Bone marrow aspirate smear. Image size 250×250:
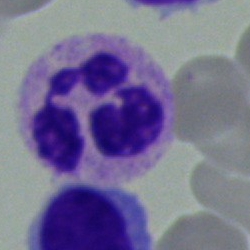Cell at the center identified as a neutrophil (segmented).